Bone marrow smear; cell of interest centered in the field:
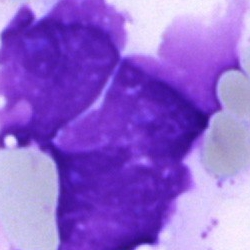
Impression — artifact.